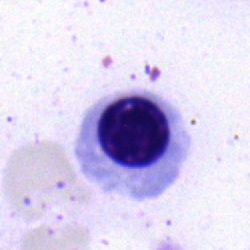Cell type: nucleated red cell.